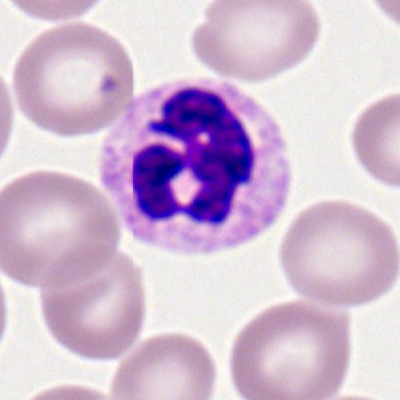A segmented neutrophil.